Bone marrow aspirate smear
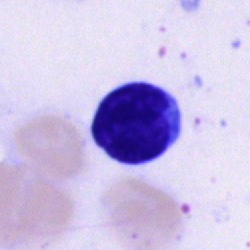 The cell shown is a lymphocyte.